Bone marrow smear. 250 by 250 pixels
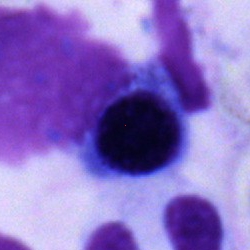

Q: Identify the cell.
A: An erythroblast.